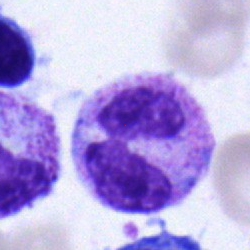

Morphology — neutrophil (segmented).